Bone marrow aspirate smear — 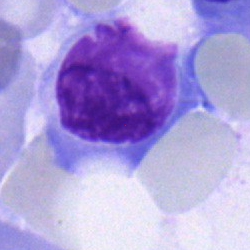Q: Identify the cell.
A: This is a lymphocyte.